Bone marrow smear — 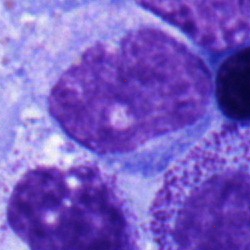 Morphology — monocyte.